MGG-stained. Cell of interest centered in the field. Bone marrow aspirate smear.
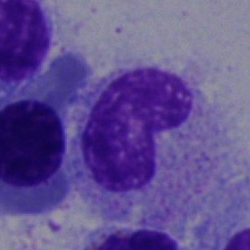 A stab cell.